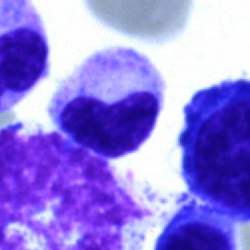 The morphological class is stab cell.